Bone marrow smear — 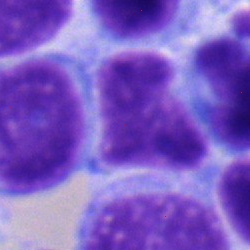
Q: What is shown here?
A: This is a lymphocyte.